May-Grünwald-Giemsa stain; bone marrow smear:
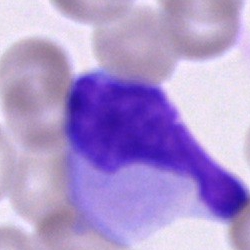
Morphology consistent with an unidentifiable cell.